Bone marrow aspirate smear · cell of interest centered in the field — 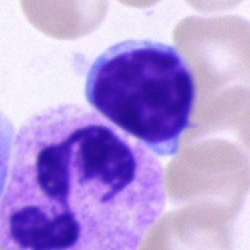The cell is lymphocyte.